Cropped around one cell. Bone marrow smear
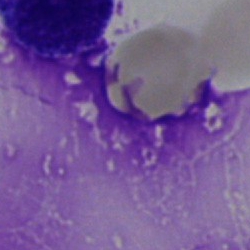
Impression — artefact.